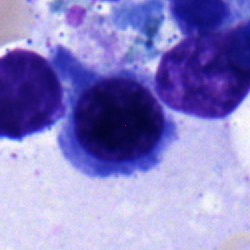
Classification: nucleated red cell.